Bone marrow aspirate smear. Cell of interest centered in the field. Brightfield microscopy, 40× oil immersion — 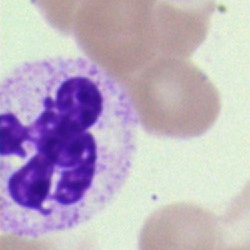 Cell type: polymorphonuclear neutrophil.